Bone marrow smear
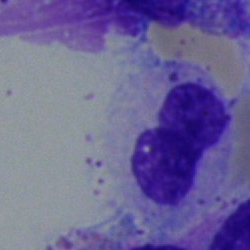

Impression → stab cell.